Bone marrow smear — 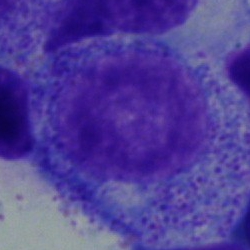

Q: What is shown here?
A: Promyelocyte.